Bone marrow aspirate smear. 40× objective, oil immersion
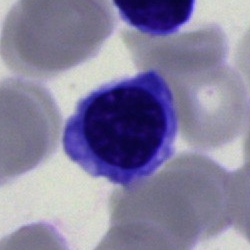
Q: What is the morphological classification of this cell?
A: This is an erythroblast.